Bone marrow smear.
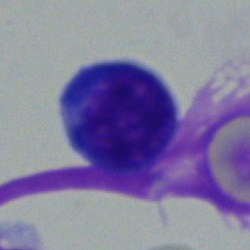Showing a lymphocyte.